Peripheral blood film:
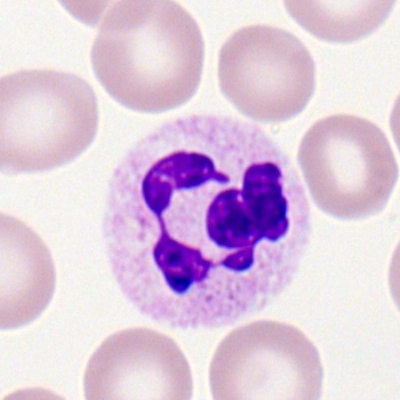 Cell = polymorphonuclear neutrophil.